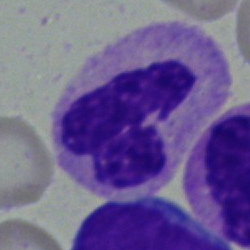
Cell at the center identified as a neutrophil (segmented).